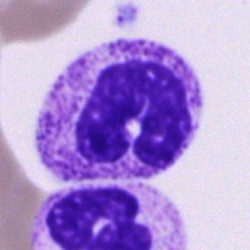

Q: What cell is this?
A: Neutrophil (band).